Bone marrow smear: 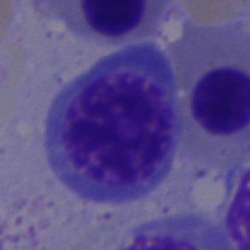

Morphological class — nucleated red blood cell.